Bone marrow smear.
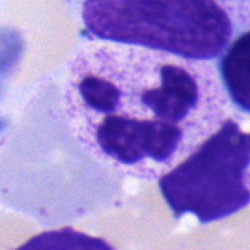 Q: Identify the cell.
A: Segmented neutrophil.